Bone marrow aspirate smear.
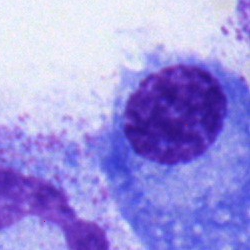 Morphology consistent with a plasma cell.